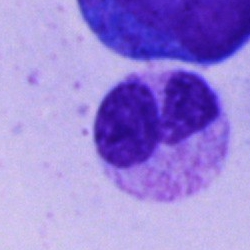

Morphology → segmented neutrophil.